Peripheral blood smear.
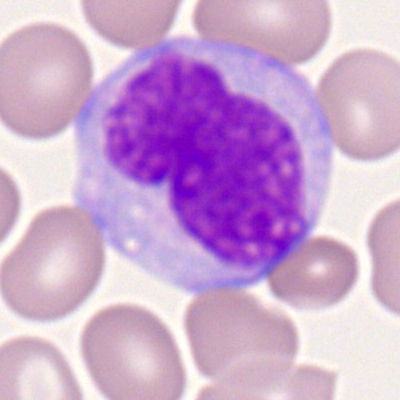
Cell: monocyte.